Peripheral blood smear; image size 360×363: 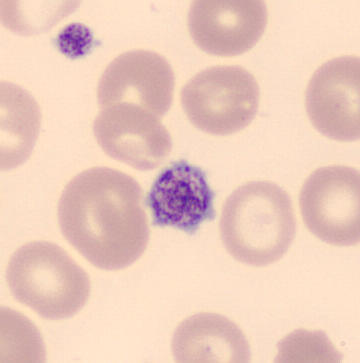Morphology — thrombocyte.